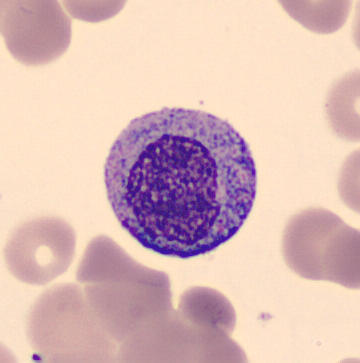

Peripheral blood film.
The cell type is myelocyte.